Bone marrow smear: 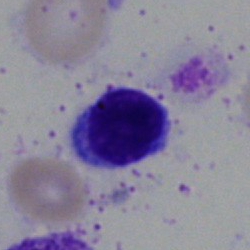 Specimen: bone marrow aspirate smear.
Cell type: lymphocyte.